Brightfield microscopy, 40× oil immersion · bone marrow aspirate smear: 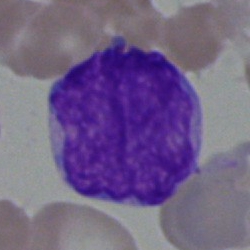 Blast cell.